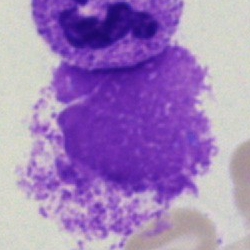 The cell type is artifact.